Bone marrow aspirate smear — 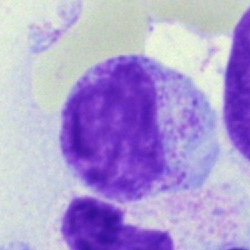

Cell — metamyelocyte.